MGG-stained · bone marrow smear.
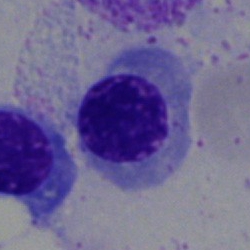Cell = erythroblast.